Bone marrow aspirate smear. May-Grünwald-Giemsa stain.
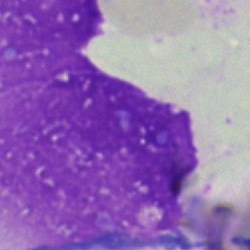Cell at the center identified as an artifact.